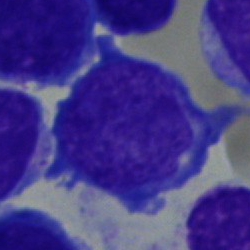
The morphological class is blast.